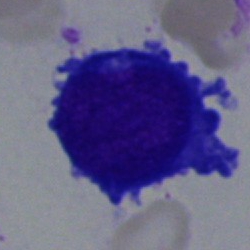

Single-cell crop from a bone marrow smear: proerythroblast.